May-Grünwald-Giemsa/Pappenheim stain; bone marrow smear:
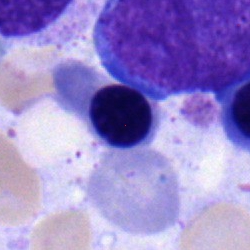

{"cell_type": "nucleated red blood cell", "lineage": "erythroid"}